Bone marrow smear; 40× objective, oil immersion: 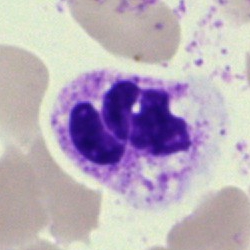Q: What is the morphological classification of this cell?
A: Segmented neutrophil.